Bone marrow aspirate smear · MGG-stained · single-cell crop — 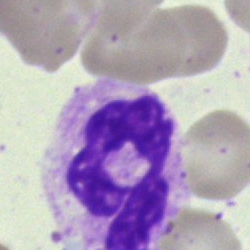
Morphology consistent with a neutrophil (segmented).